Bone marrow smear; cropped around one cell: 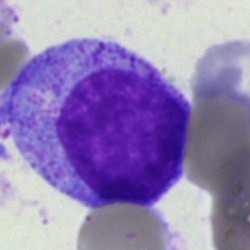Myelocyte.